Bone marrow aspirate smear — 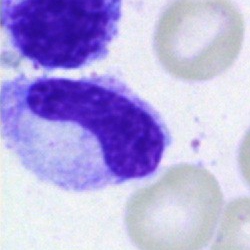 Showing a band neutrophil.